250×250 · 40× oil immersion · bone marrow aspirate smear:
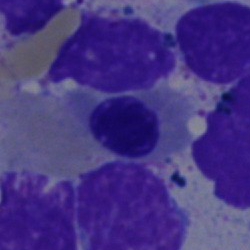Nucleated red blood cell.